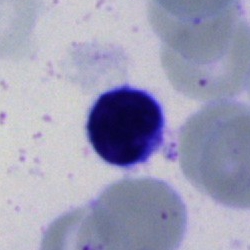

Morphology → lymphocyte.